Bone marrow smear.
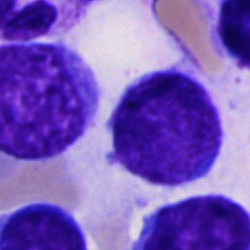Q: Identify the cell.
A: This is a blast.